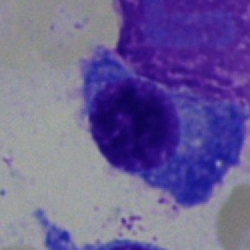 Q: What cell is this?
A: A plasma cell.